Bone marrow smear — 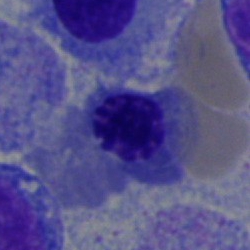

Nucleated red cell.